Bone marrow smear. Brightfield, 40× oil-immersion objective. 250×250 px.
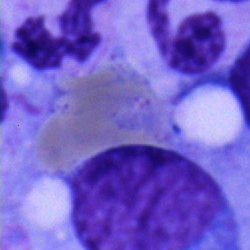
The cell shown is a neutrophil (band).